Bone marrow smear:
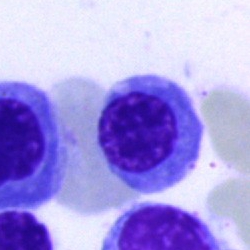
Cell at the center identified as a normoblast.